Bone marrow smear; 250 by 250 pixels.
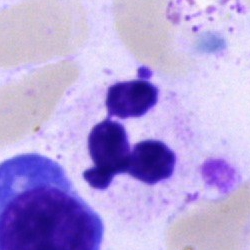Impression → segmented neutrophil.